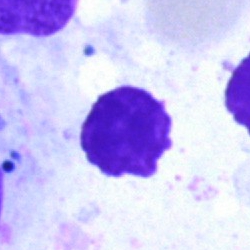 Classification — artifact.